May-Grünwald-Giemsa/Pappenheim stain; bone marrow aspirate smear: 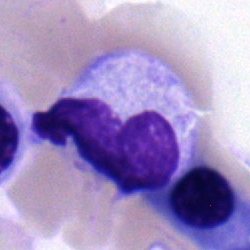

Specimen: bone marrow smear.
Cell: monocyte.
Lineage: myeloid.